Bone marrow smear.
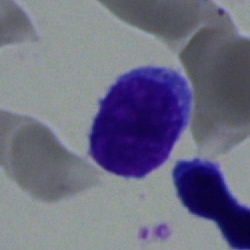Morphology → lymphocyte.